Bone marrow smear; May-Grünwald-Giemsa/Pappenheim stain
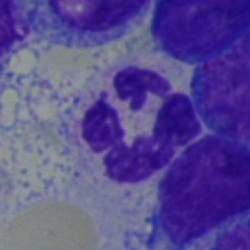

Impression → segmented neutrophil.